Bone marrow smear; 40× objective, oil immersion.
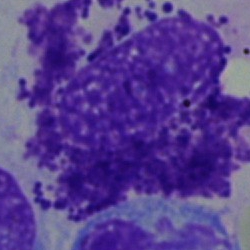
Specimen: bone marrow smear.
Cell: cell not matching the other categories.